Image size 250×250; bone marrow smear — 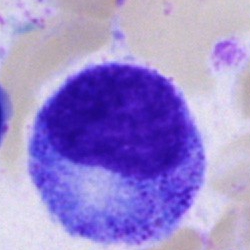Morphology consistent with a promyelocyte.